Bone marrow aspirate smear · brightfield microscopy, 40× oil immersion · MGG-stained: 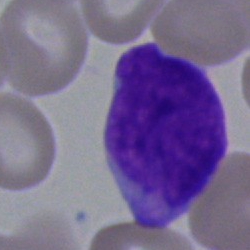
Blast.